40× oil immersion · bone marrow smear · field centered on one cell.
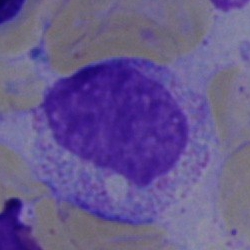Classification = myelocyte.